Bone marrow smear · May-Grünwald-Giemsa/Pappenheim stain — 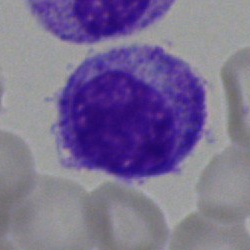 Impression — promyelocyte.